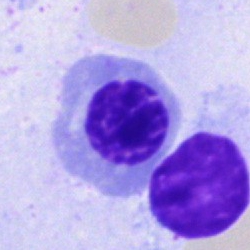
Impression — nucleated red blood cell.